Bone marrow aspirate smear — 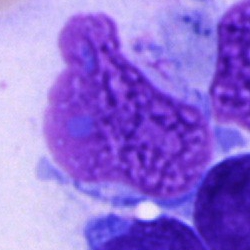
Q: What is shown here?
A: This is an artifact.